Single-cell crop · 400×400 px · peripheral blood smear:
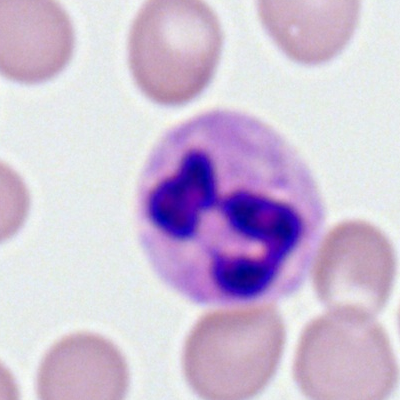
Specimen: peripheral blood film.
Morphological class: segmented neutrophil.